Bone marrow smear · cell of interest centered in the field — 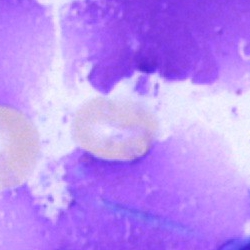
The cell shown is an artifact.